Image size 250×250 · bone marrow aspirate smear
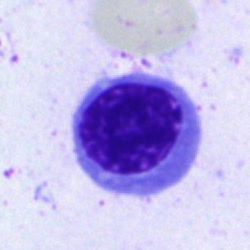
Impression — nucleated red cell.